Single-cell crop · bone marrow aspirate smear: 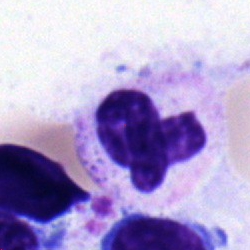
Morphology consistent with a segmented neutrophil.